100× objective, oil immersion; peripheral blood smear; field centered on one cell:
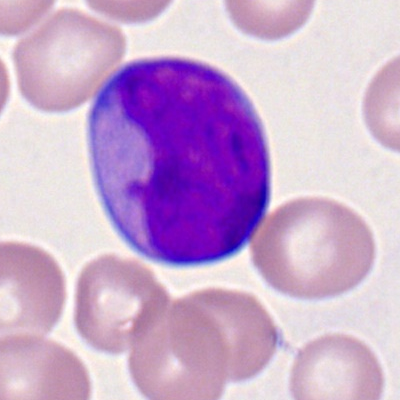

Q: Which cell type is shown here?
A: Myeloblast.